Bone marrow aspirate smear · 250×250
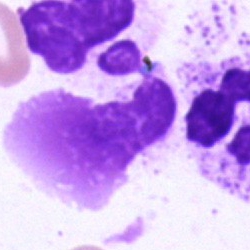Specimen: bone marrow smear.
Cell type: artefact.